Bone marrow smear: 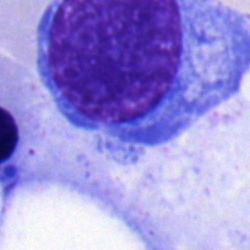 A plasma cell.